Bone marrow smear; May-Grünwald-Giemsa/Pappenheim stain:
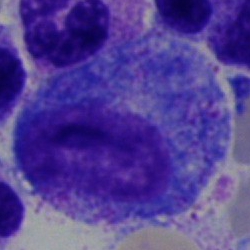

Morphological class = progranulocyte.